40× oil immersion · bone marrow smear:
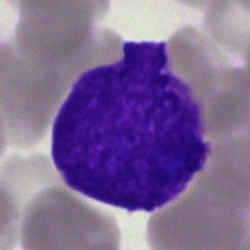
Morphology — artifact.